250×250; bone marrow smear:
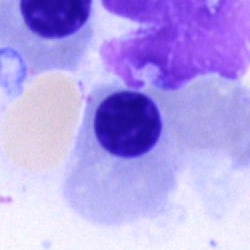
Cell: normoblast.